40× objective, oil immersion · bone marrow aspirate smear · 250×250 px — 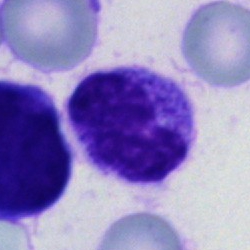 {"cell_type": "polymorphonuclear neutrophil"}